Bone marrow aspirate smear.
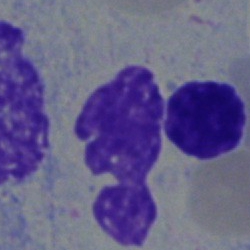 Cell type — polymorphonuclear neutrophil.